250×250 · bone marrow aspirate smear: 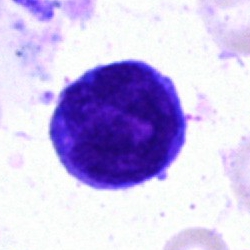 {"cell_type": "blast"}